Bone marrow aspirate smear · 250 by 250 pixels:
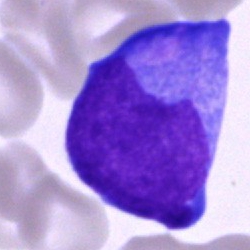
Cell type = blast.